Bone marrow smear: 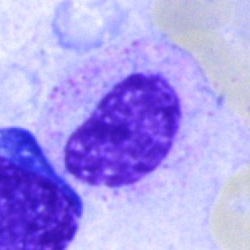
Band neutrophil.